Single-cell crop · bone marrow smear:
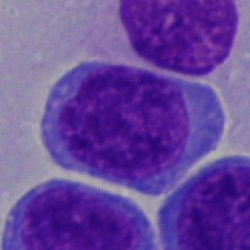 {"cell_type": "blast"}